Bone marrow aspirate smear
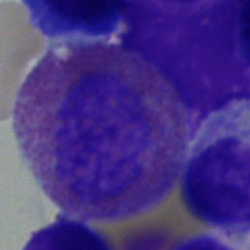 {"cell_type": "myelocyte"}